Bone marrow smear:
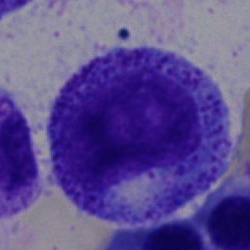Q: Which cell type is shown here?
A: It is a progranulocyte.